Pappenheim-stained; bone marrow smear.
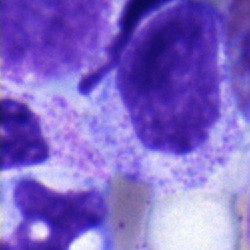 Impression — polymorphonuclear neutrophil.